Peripheral blood smear
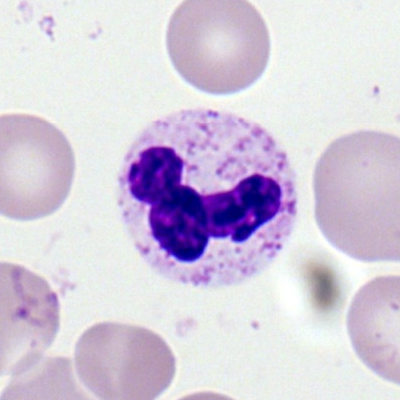 The classification is segmented neutrophil.